Bone marrow smear
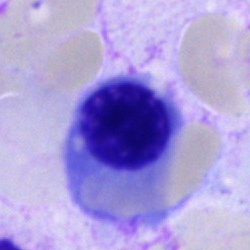

This is a normoblast.